Brightfield microscopy, 40× oil immersion · bone marrow aspirate smear · MGG-stained: 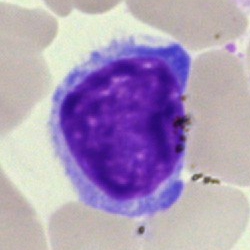 Morphology — lymphocyte.